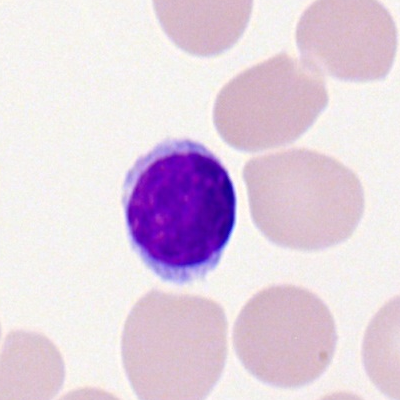{"cell_type": "lymphocyte", "lineage": "lymphoid"}